Bone marrow aspirate smear.
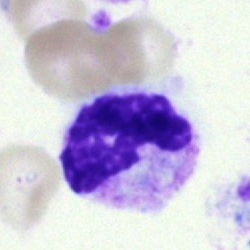 Classification — polymorphonuclear neutrophil.